Peripheral blood film:
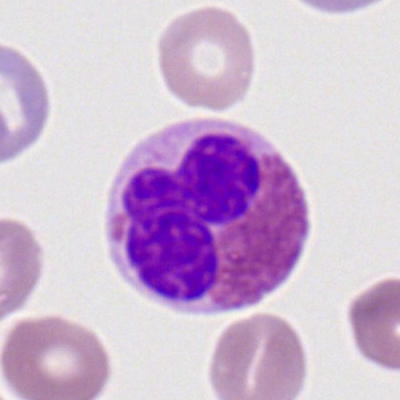
Showing an eosinophil.